Bone marrow aspirate smear: 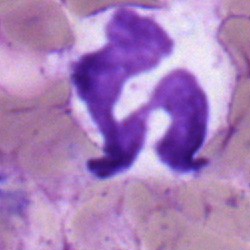

Showing a neutrophil (segmented).